Bone marrow aspirate smear. 250×250. Cell of interest centered in the field: 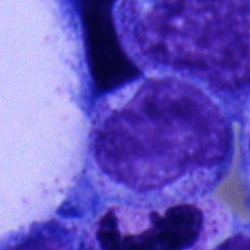
Morphology — metamyelocyte.